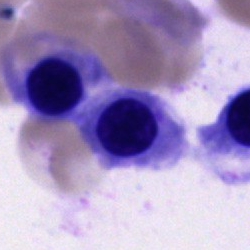
Q: What is shown here?
A: It is a nucleated red blood cell.